Bone marrow aspirate smear.
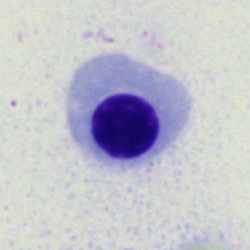
Showing a normoblast.